Romanowsky stain; field centered on one cell; peripheral blood smear
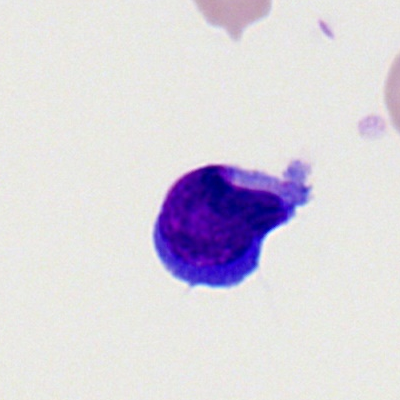 Q: What is the morphological classification of this cell?
A: This is a lymphocyte.